40× oil immersion; bone marrow smear.
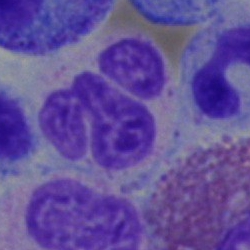
The cell shown is a polymorphonuclear neutrophil.